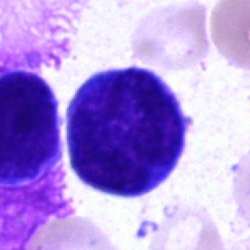Morphology — blast.